Bone marrow aspirate smear
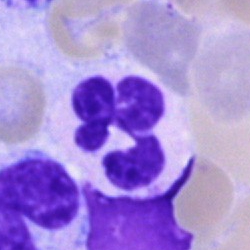
Cell = segmented neutrophil.